Peripheral blood smear: 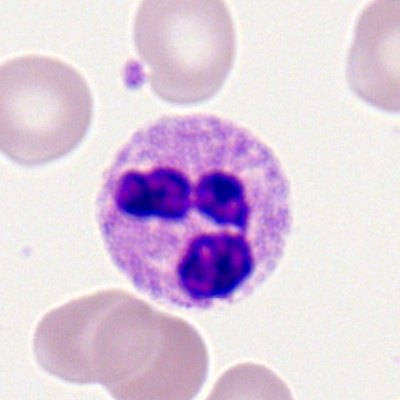Cell = eosinophilic granulocyte.